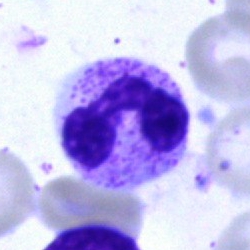

Cell type — polymorphonuclear neutrophil.